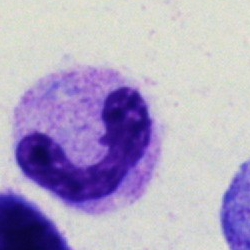

Bone marrow smear showing a band-form neutrophil.